Bone marrow aspirate smear · MGG-stained — 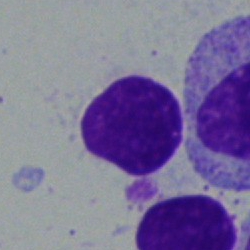

A lymphocyte.